Bone marrow smear.
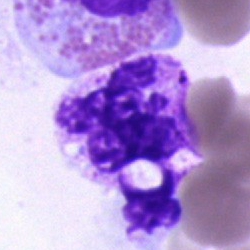
Cell — polymorphonuclear neutrophil.